Bone marrow smear — 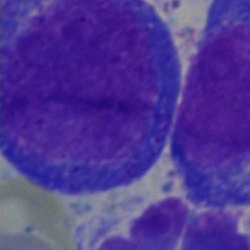

Cell — pronormoblast.